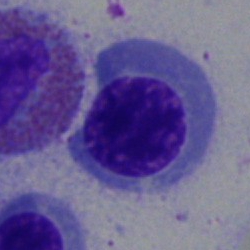

Bone marrow smear showing a normoblast.